Cell of interest centered in the field. Bone marrow smear. May-Grünwald-Giemsa/Pappenheim stain — 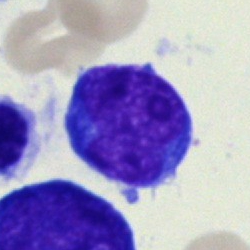
Cell: lymphocyte.